Romanowsky-type stain; 100× oil immersion, 14.14 px/µm; peripheral blood smear: 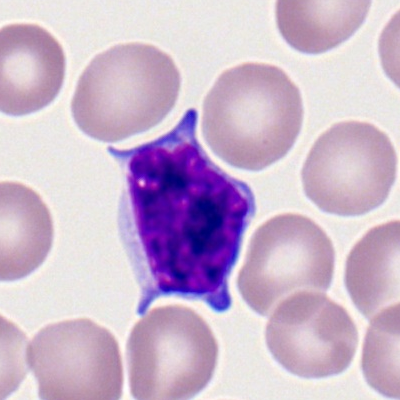

Q: Which cell type is shown here?
A: This is a lymphocyte.